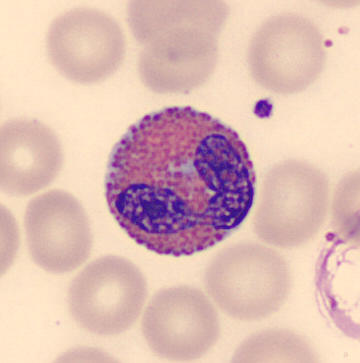

Q: What type of cell is this?
A: Eosinophilic granulocyte.
Peripheral blood smear. 360×363.